Bone marrow smear
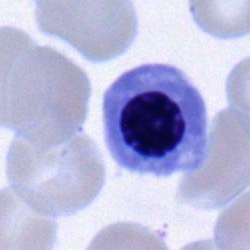 This is a normoblast.